Bone marrow aspirate smear. Brightfield microscopy, 40× oil immersion:
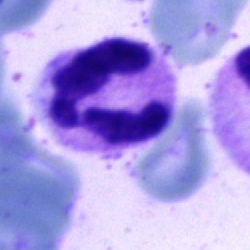
Specimen: bone marrow aspirate smear.
Cell type: polymorphonuclear neutrophil.
Lineage: myeloid.